Bone marrow smear — 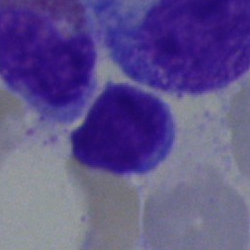

Specimen: bone marrow aspirate smear.
Classification: lymphocyte.
Lineage: lymphoid.